250×250. Bone marrow aspirate smear — 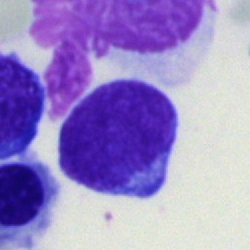 Specimen: bone marrow smear.
Cell type: blast cell.